Bone marrow aspirate smear
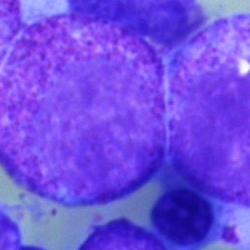
The cell shown is a promyelocyte.